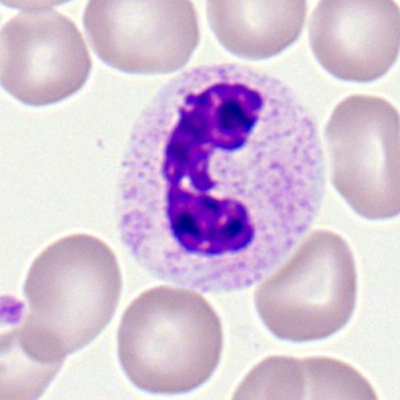

Morphology → band-form neutrophil.